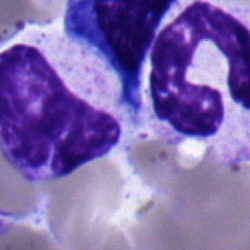Classification = nucleated red blood cell.